Bone marrow smear — 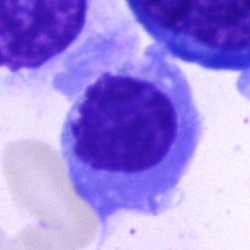 Nucleated red cell.